Bone marrow smear.
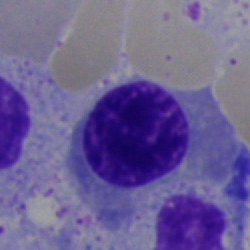

{"cell_type": "normoblast"}